Bone marrow smear: 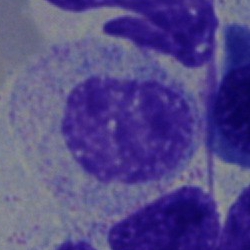 Q: Identify the cell.
A: This is a myelocyte.